Pappenheim-stained. Bone marrow smear. Single-cell crop.
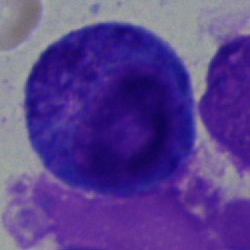The morphological class is promyelocyte.